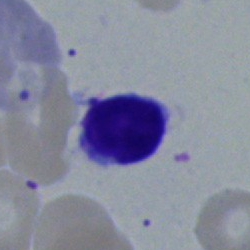
{"cell_type": "lymphocyte"}